Bone marrow smear: 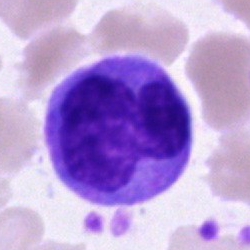

{"cell_type": "monocyte"}